Peripheral blood film — 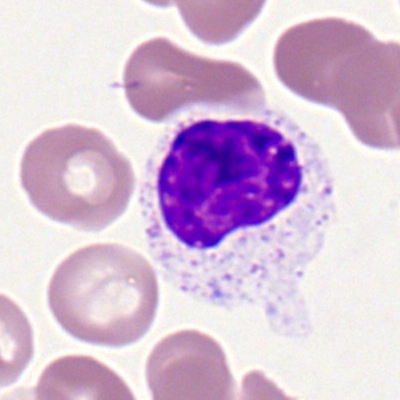Morphology consistent with a typical lymphocyte.